Bone marrow smear:
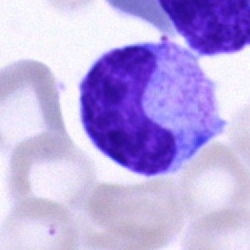

Cell: metamyelocyte.